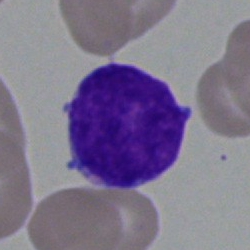 The cell shown is a blast.